Peripheral blood film: 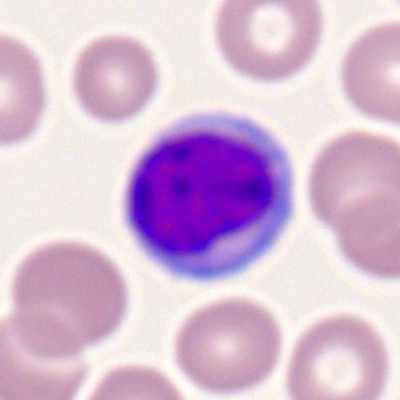 {"cell_type": "lymphocyte"}